May-Grünwald-Giemsa stain · bone marrow smear — 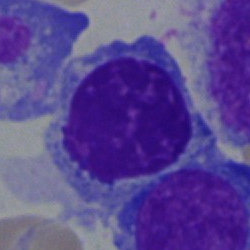Classification — erythroblast.